Bone marrow aspirate smear — 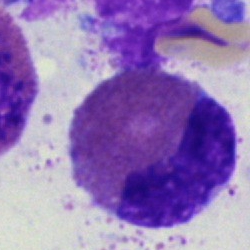Morphological class: eosinophilic granulocyte.